Bone marrow smear: 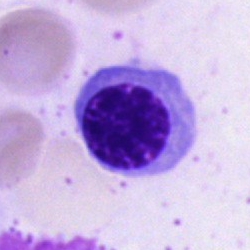Classification = normoblast.